Bone marrow smear. Image size 250×250:
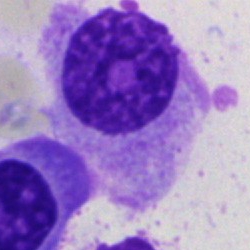

Morphological class = artefact.